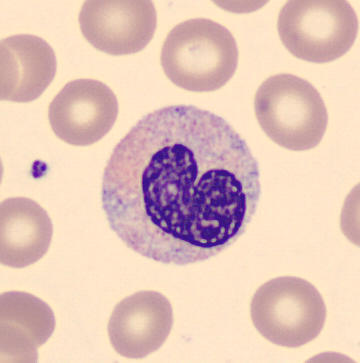 Preparation: Peripheral blood film.
Morphology → stab cell.